Bone marrow smear:
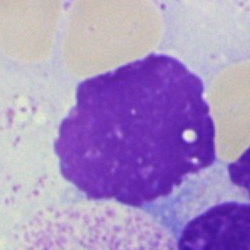 Artifact.